Peripheral blood film: 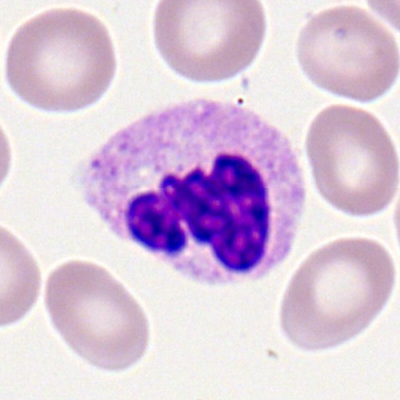Q: What type of cell is this?
A: A neutrophil (segmented).